Pappenheim-stained. Bone marrow smear. Field centered on one cell
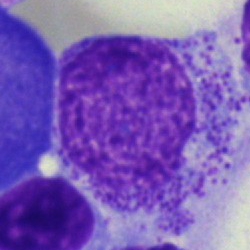 Morphology consistent with a myelocyte.